Bone marrow smear.
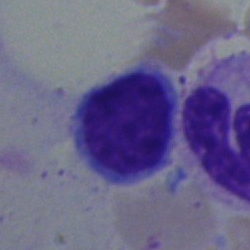Q: What is the morphological classification of this cell?
A: It is a lymphocyte.